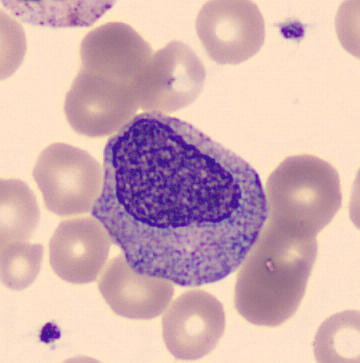{"cell_type": "myelocyte"}

Imaged on a CellaVision DM96 analyser. Peripheral blood smear.